Bone marrow aspirate smear — 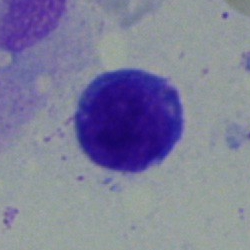The cell shown is a lymphocyte.